Bone marrow aspirate smear:
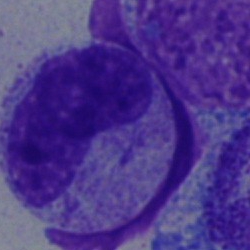The cell shown is a metamyelocyte.